Cell of interest centered in the field · bone marrow aspirate smear: 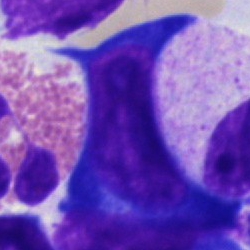 Proerythroblast.